May-Grünwald-Giemsa/Pappenheim stain. Bone marrow smear.
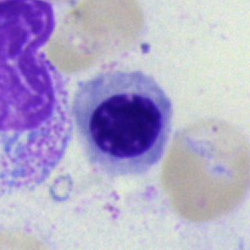

The morphological class is nucleated red cell.